Bone marrow smear
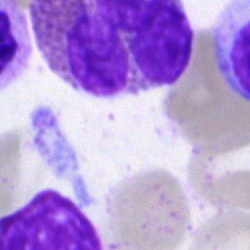
The morphological class is eosinophilic granulocyte.